Pappenheim-stained · bone marrow aspirate smear
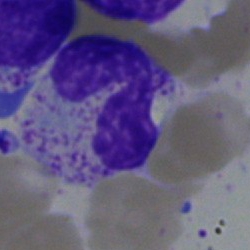 Classification — band-form neutrophil.